Peripheral blood film; M8 digital microscope (Precipoint), 100× oil immersion; Romanowsky stain.
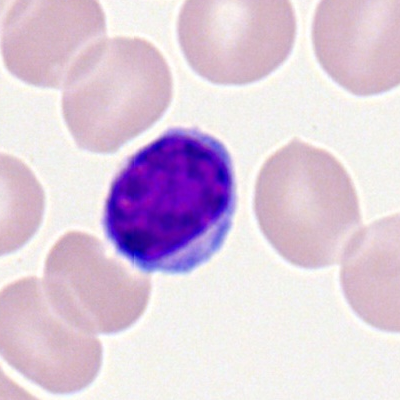

This is a lymphocyte.